Cell of interest centered in the field · bone marrow aspirate smear · 250×250 — 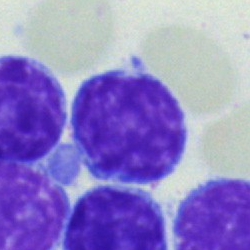 Specimen: bone marrow aspirate smear.
Morphological class: lymphocyte.